Bone marrow smear. May-Grünwald-Giemsa stain. Single-cell crop: 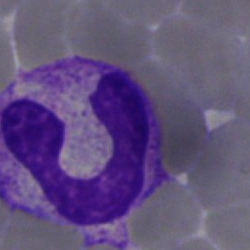 The cell shown is a segmented neutrophil.